Peripheral blood smear. Brightfield, 100× oil-immersion objective:
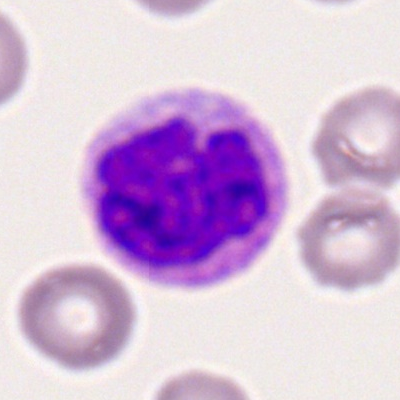

Cell type — eosinophil.